Bone marrow aspirate smear
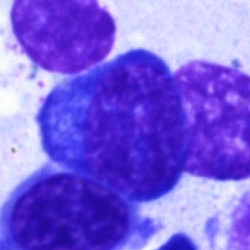The cell is nucleated red blood cell.